Bone marrow smear
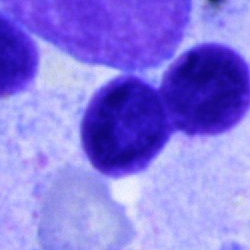
Cell type — artefact.